Cropped around one cell. Bone marrow aspirate smear. Brightfield, 40× oil-immersion objective
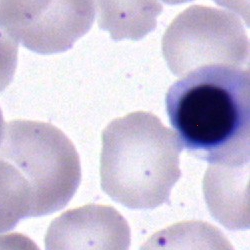

Classification = normoblast.